40× oil immersion. Bone marrow aspirate smear.
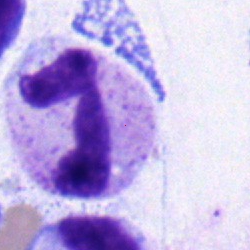Q: What is shown here?
A: This is a segmented neutrophil.